Bone marrow aspirate smear. May-Grünwald-Giemsa stain — 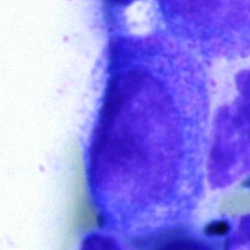

Morphological class — progranulocyte.